Bone marrow aspirate smear:
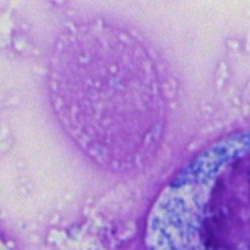
Morphology — artifact.